Bone marrow smear
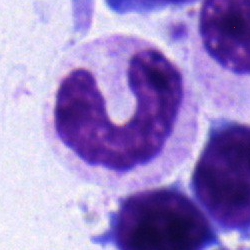Classification — stab cell.